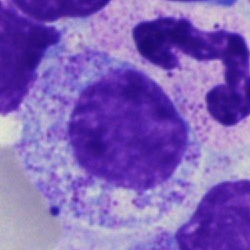
Cell type: myelocyte.